250×250 px; May-Grünwald-Giemsa/Pappenheim stain; bone marrow smear.
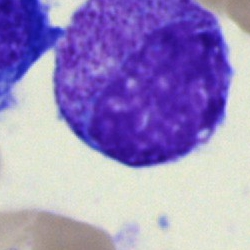Showing a myelocyte.